250 by 250 pixels; brightfield microscopy, 40× oil immersion; bone marrow aspirate smear
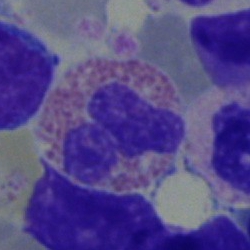
An eosinophil.